Bone marrow smear — 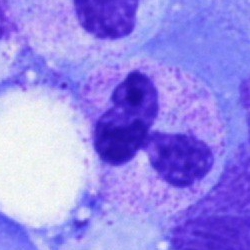 Classification — segmented neutrophil.